Cropped around one cell. Peripheral blood smear. 100× oil immersion:
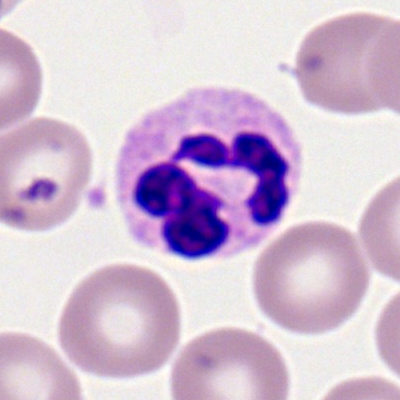
Specimen: peripheral blood film.
Classification: segmented neutrophil.
Lineage: myeloid.